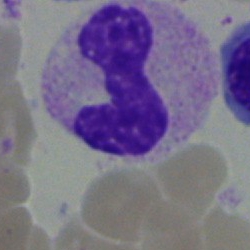
Classification: metamyelocyte.